Single-cell crop; bone marrow smear:
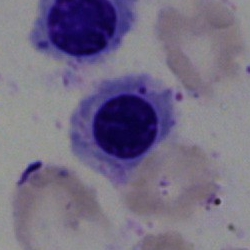 Specimen: bone marrow smear.
Morphological class: normoblast.
Lineage: erythroid.